250×250; bone marrow aspirate smear:
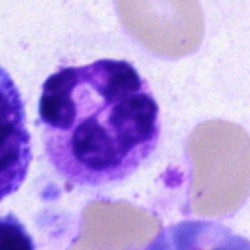
This is a neutrophil (segmented).